Bone marrow smear — 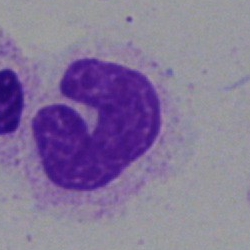 Specimen: bone marrow smear.
Cell: artifact.